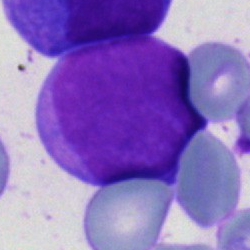Cell: blast cell.